250×250 px · bone marrow smear — 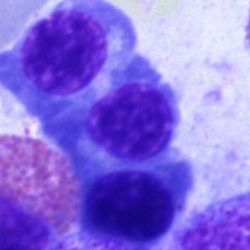
Classification = erythroblast.